Bone marrow smear; May-Grünwald-Giemsa stain.
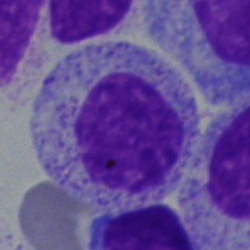 Myelocyte.